Bone marrow aspirate smear — 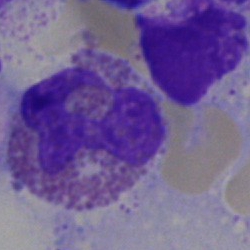{"cell_type": "eosinophilic granulocyte", "lineage": "myeloid"}